Peripheral blood film:
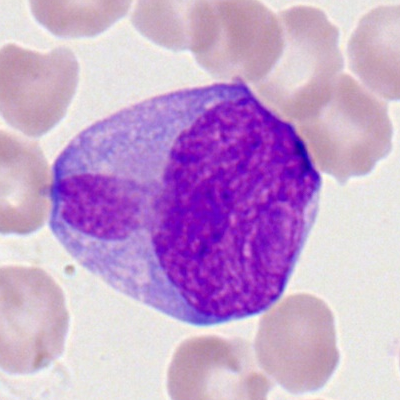 Impression — myeloid blast.